Peripheral blood smear:
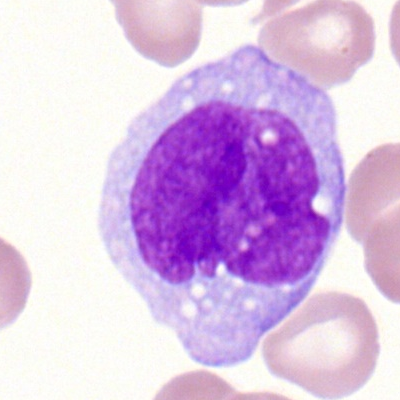 Monocyte.